Bone marrow smear: 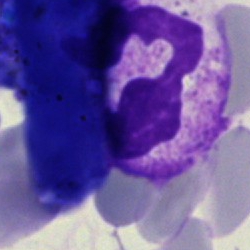

{"cell_type": "segmented neutrophil"}